Brightfield, 40× oil-immersion objective. Bone marrow aspirate smear. 250 by 250 pixels
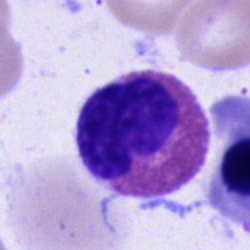
Q: Which cell type is shown here?
A: An eosinophilic granulocyte.